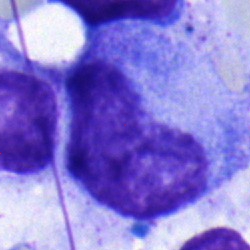 Bone marrow smear showing a progranulocyte.